250×250 · bone marrow smear: 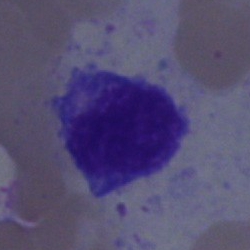

The cell shown is a lymphocyte.